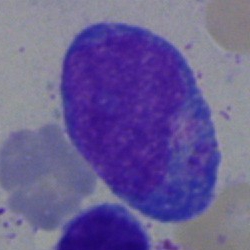

Q: What cell is this?
A: It is a promyelocyte.